Bone marrow aspirate smear
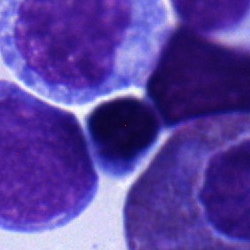 Lymphocyte.